Cell of interest centered in the field; MGG-stained; bone marrow smear.
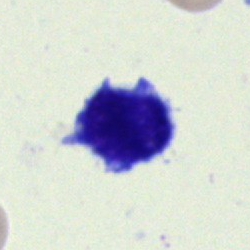
This is a lymphocyte.